Image size 250×250; 40× oil immersion; bone marrow smear
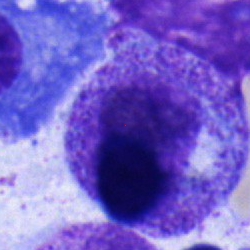 This is a progranulocyte.